Bone marrow smear.
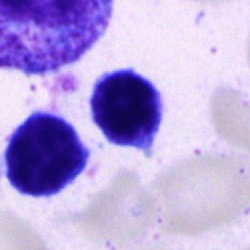
Classification — lymphocyte.